Peripheral blood film.
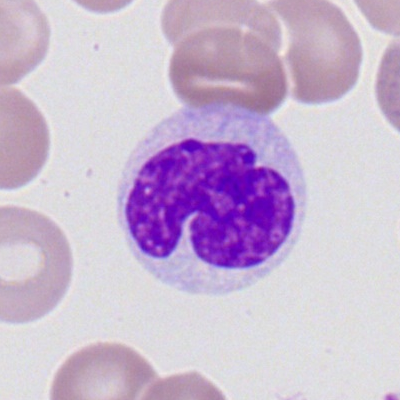Classification = polymorphonuclear neutrophil.